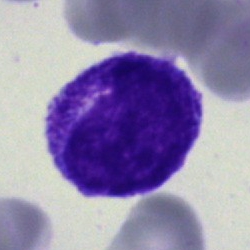 Q: Which cell type is shown here?
A: A myelocyte.